Bone marrow smear: 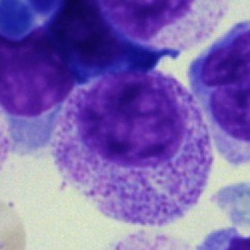

A myelocyte.